Bone marrow aspirate smear. Brightfield, 40× oil-immersion objective: 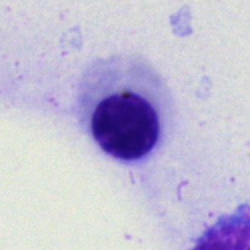

Impression → nucleated red blood cell.